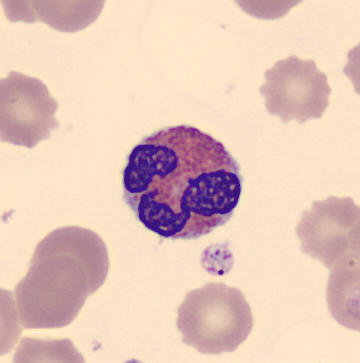
Peripheral blood smear; MGG-stained. An eosinophilic granulocyte.